May-Grünwald-Giemsa/Pappenheim stain; bone marrow aspirate smear — 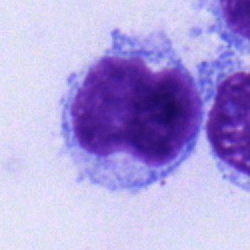

The morphological class is lymphocyte.